May-Grünwald-Giemsa stain · bone marrow aspirate smear — 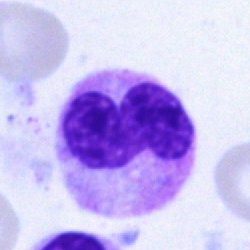 A band neutrophil.